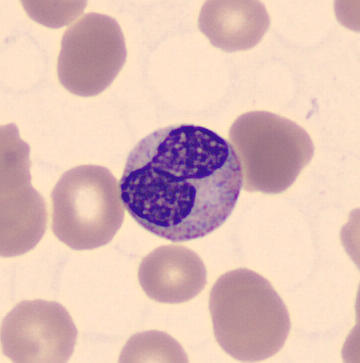

Specimen: peripheral blood smear.
Morphological class: stab cell.